Bone marrow smear
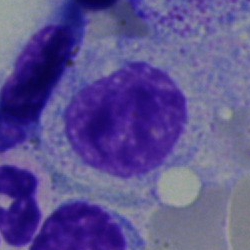 Impression → myelocyte.